Bone marrow aspirate smear: 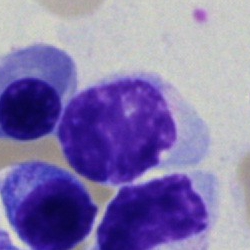

The cell is lymphocyte.